Single-cell crop; bone marrow aspirate smear; brightfield, 40× oil-immersion objective.
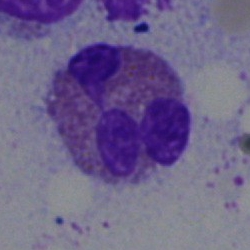Classification: eosinophilic granulocyte.